Bone marrow aspirate smear.
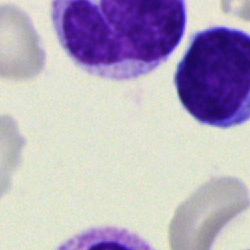 This is a segmented neutrophil.